Bone marrow smear.
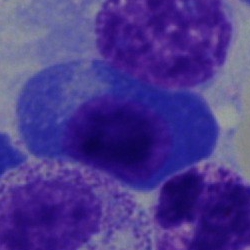
Morphological class: plasma cell.